Peripheral blood smear: 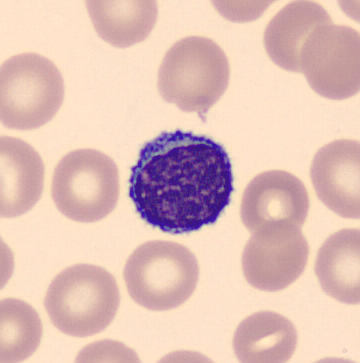
The classification is lymphocyte.